Pappenheim-stained. 250×250. Bone marrow smear
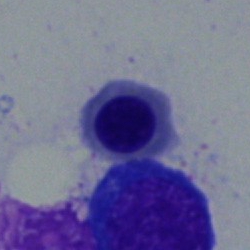 Showing a nucleated red blood cell.